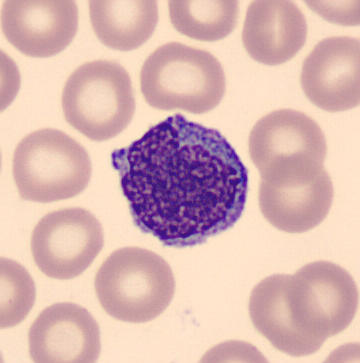Impression → monocyte. Image: Peripheral blood smear.